Peripheral blood smear.
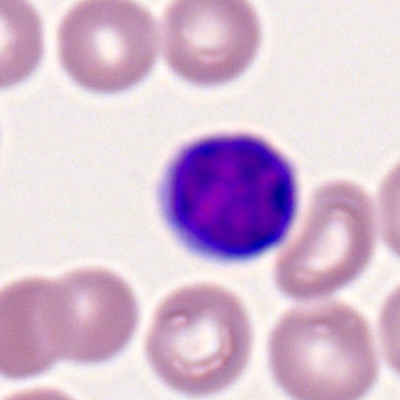{"cell_type": "lymphocyte"}